Image size 250×250. Bone marrow aspirate smear. MGG-stained: 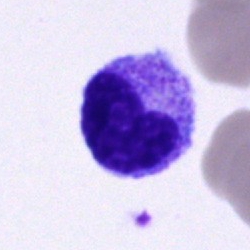

A metamyelocyte.